Bone marrow smear:
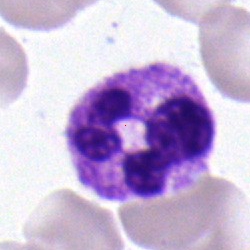

The cell shown is a neutrophil (segmented).